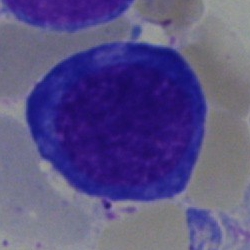
Cell type = pronormoblast.